Peripheral blood film; brightfield, 100× oil-immersion objective.
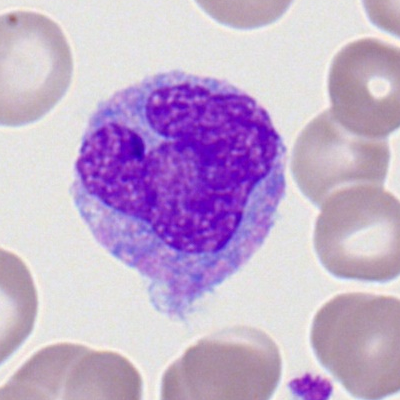

Showing a monocyte.